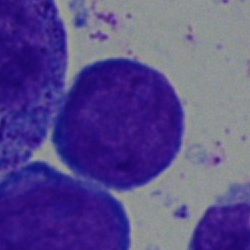
This is a blast.